Cell of interest centered in the field · bone marrow aspirate smear — 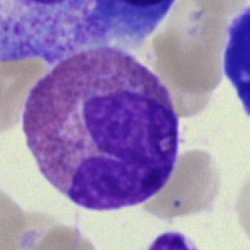 Showing an eosinophilic granulocyte.